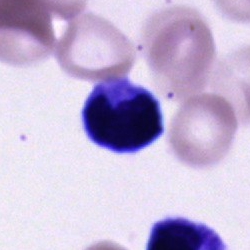Specimen: bone marrow smear.
Cell: unidentifiable cell.